MGG-stained. Bone marrow smear: 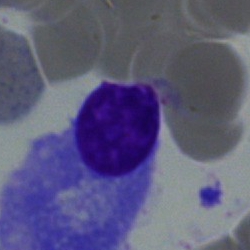Morphology consistent with a plasma cell.